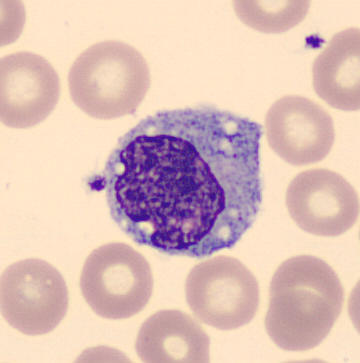
Cell: monocyte. Preparation: Peripheral blood film.